May-Grünwald-Giemsa/Pappenheim stain · field centered on one cell · bone marrow smear
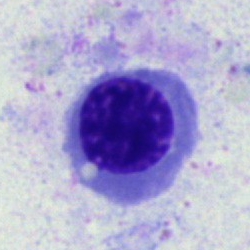Morphological class — nucleated red cell.